Bone marrow smear · cell of interest centered in the field
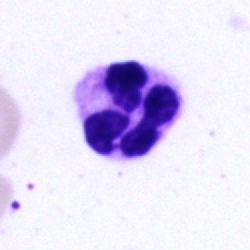
Cell: neutrophil (segmented).